Bone marrow smear · May-Grünwald-Giemsa/Pappenheim stain
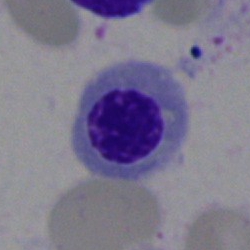 Morphology consistent with a nucleated red blood cell.